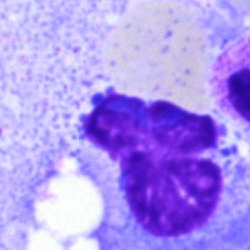 Bone marrow aspirate smear, cell at the center — artefact.